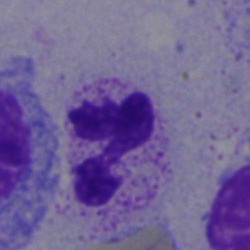 Q: Identify the cell.
A: This is a neutrophil (segmented).